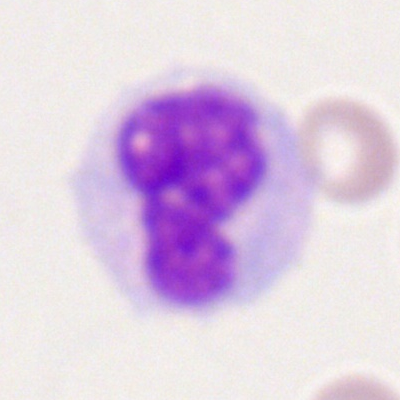 Specimen: peripheral blood film.
Morphological class: monocyte.